Field centered on one cell. Bone marrow smear:
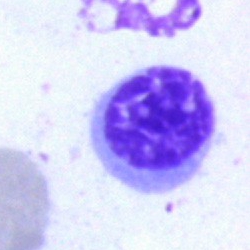
Showing an artefact.